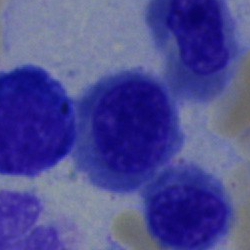
Cell = nucleated red cell.